Bone marrow smear: 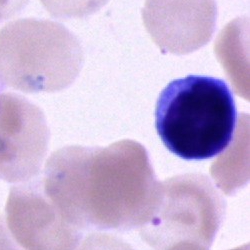Specimen: bone marrow smear.
Cell type: lymphocyte.
Lineage: lymphoid.